Peripheral blood smear. 400×400 px.
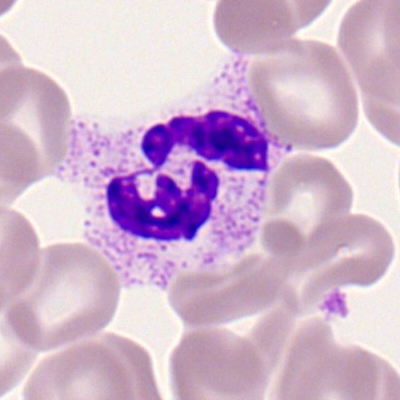
The cell shown is a neutrophil (segmented).